Bone marrow aspirate smear. 40× oil immersion.
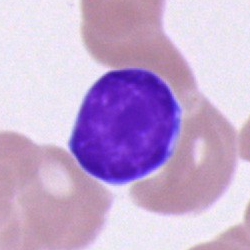
Cell type — lymphocyte.